Bone marrow aspirate smear.
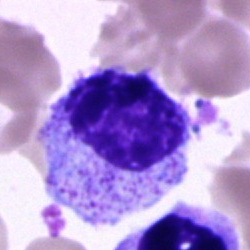Cell type = unidentifiable cell.